Brightfield microscopy, 40× oil immersion · bone marrow smear · MGG-stained
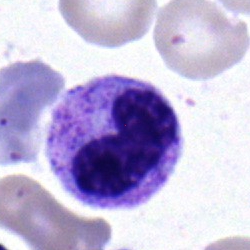
Q: What cell is this?
A: Band-form neutrophil.